Bone marrow aspirate smear.
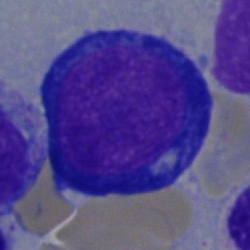Q: What type of cell is this?
A: Proerythroblast.